250×250 · bone marrow smear · brightfield, 40× oil-immersion objective:
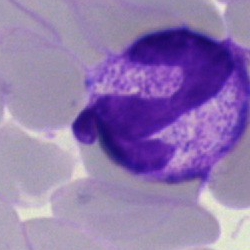

Polymorphonuclear neutrophil.